Bone marrow aspirate smear: 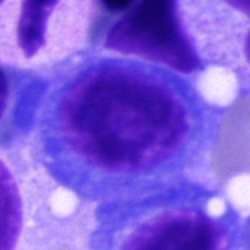 Cell at the center identified as a plasmacyte.